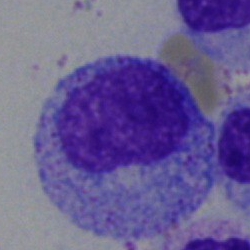

{"cell_type": "progranulocyte"}